Bone marrow aspirate smear:
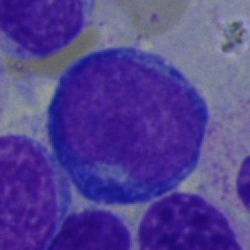
Morphology — pronormoblast.